Bone marrow smear — 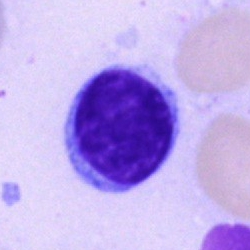Cell at the center identified as a lymphocyte.